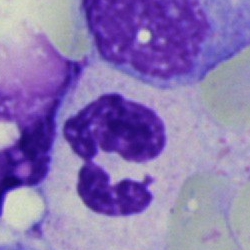

Specimen: bone marrow smear.
Morphological class: polymorphonuclear neutrophil.